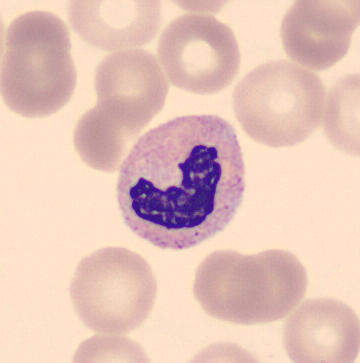Preparation: Single-cell crop; MGG stain.

Specimen: peripheral blood smear.
Cell type: band-form neutrophil.
Lineage: myeloid.